Bone marrow smear. Brightfield microscopy, 40× oil immersion
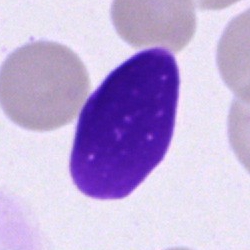

This is an artifact.